Bone marrow smear:
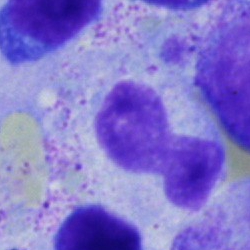
Cell type — band-form neutrophil.